Peripheral blood smear:
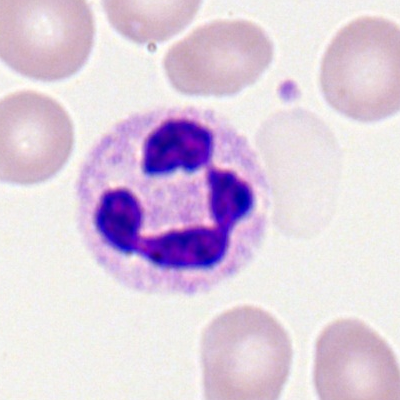 Q: Which cell type is shown here?
A: This is a polymorphonuclear neutrophil.